Bone marrow smear; single-cell crop:
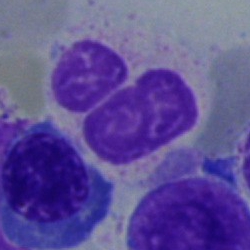Cell type = neutrophil (segmented).